Bone marrow aspirate smear. Brightfield, 40× oil-immersion objective
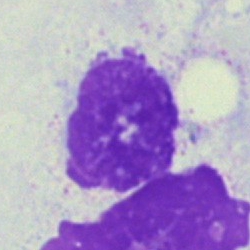 Artifact.